Bone marrow aspirate smear: 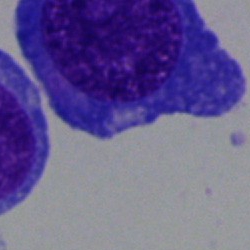 Erythroblast.